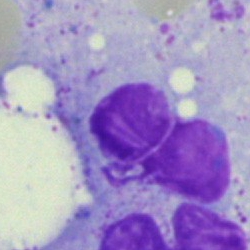Artifact.